Bone marrow aspirate smear
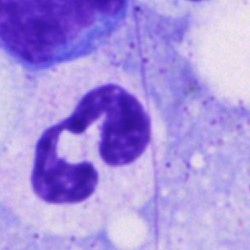
Cell type = polymorphonuclear neutrophil.